Bone marrow aspirate smear: 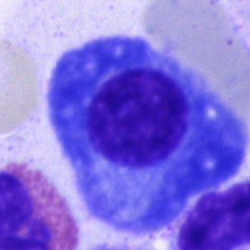
Showing a plasma cell.